Image size 250×250; MGG-stained; bone marrow aspirate smear — 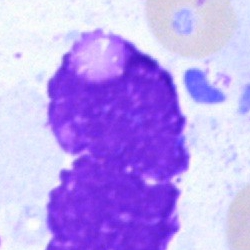 This is an artifact.